Bone marrow smear · May-Grünwald-Giemsa/Pappenheim stain — 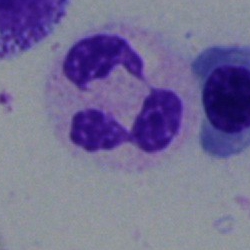
Impression — polymorphonuclear neutrophil.